Bone marrow aspirate smear · image size 250×250.
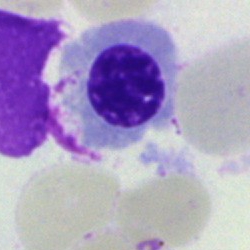{"cell_type": "normoblast", "lineage": "erythroid"}